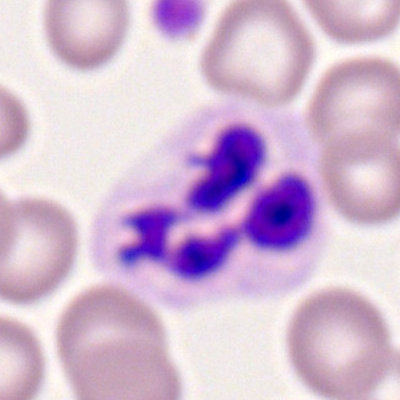

Showing a polymorphonuclear neutrophil.